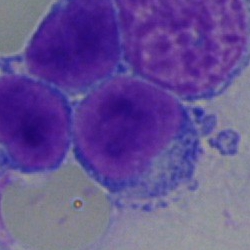
Classification — lymphocyte.